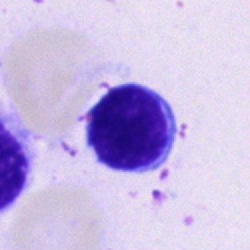
The cell shown is a lymphocyte.